Bone marrow smear
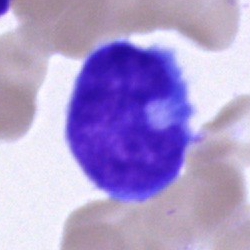 Cell type = monocyte.